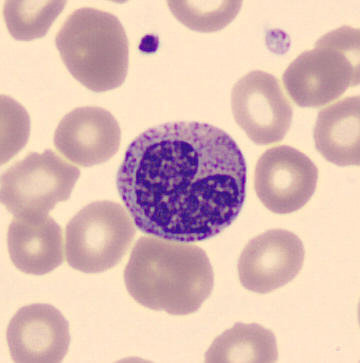
Impression → metamyelocyte.